Bone marrow smear; brightfield, 40× oil-immersion objective: 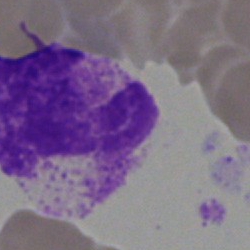Cell type: artefact.